Peripheral blood smear — 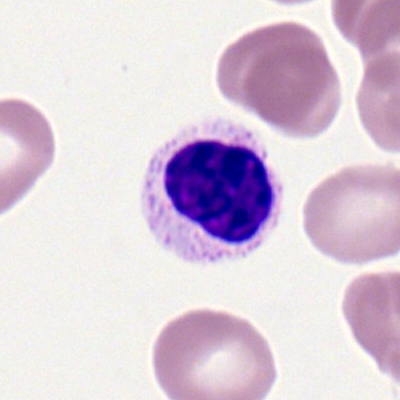

Classification — segmented neutrophil.